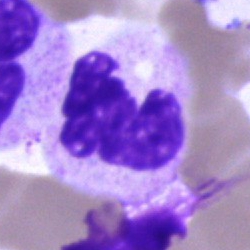 Q: What is shown here?
A: A segmented neutrophil.